40× oil immersion. Bone marrow smear:
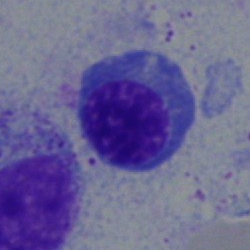
Morphology → nucleated red cell.